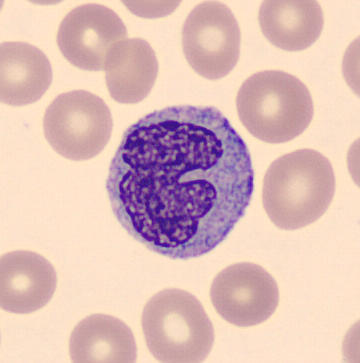
Preparation: Peripheral blood film. The cell shown is a monocyte.